MGG-stained · field centered on one cell · bone marrow aspirate smear
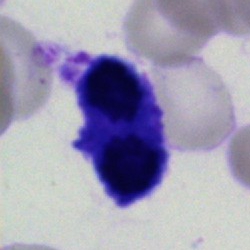Showing a progranulocyte.